Bone marrow aspirate smear; May-Grünwald-Giemsa/Pappenheim stain; brightfield, 40× oil-immersion objective: 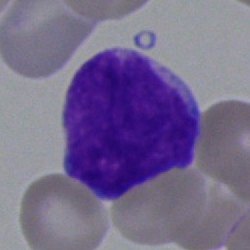Q: What is shown here?
A: It is a blast cell.